Bone marrow aspirate smear. 40× objective, oil immersion. Image size 250×250 — 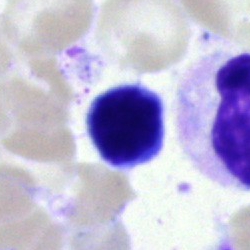
Cell type: lymphocyte.